Bone marrow aspirate smear. Image size 250×250. Pappenheim-stained:
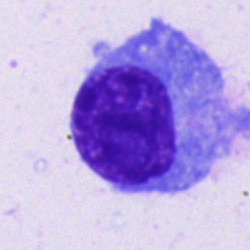
This is a plasma cell.